250×250. Bone marrow aspirate smear — 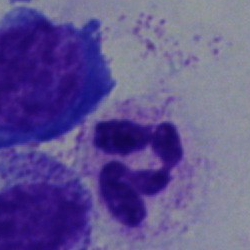Q: Which cell type is shown here?
A: Polymorphonuclear neutrophil.